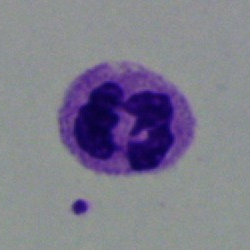Morphology consistent with a segmented neutrophil.